Bone marrow smear; brightfield, 40× oil-immersion objective:
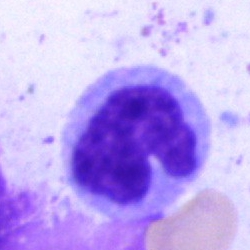
Specimen: bone marrow aspirate smear.
Morphological class: monocyte.
Lineage: myeloid.